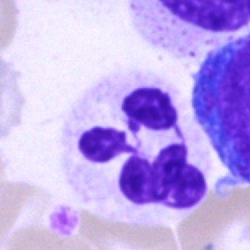
The classification is neutrophil (segmented).